Bone marrow aspirate smear
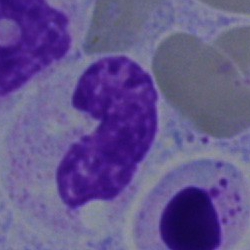
Morphology consistent with a band-form neutrophil.